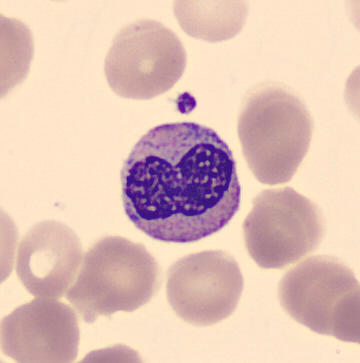

Metamyelocyte.

Image: Peripheral blood smear.